Bone marrow smear. May-Grünwald-Giemsa stain:
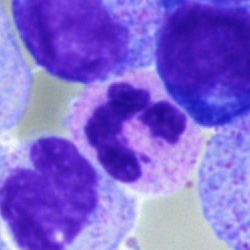Cell = neutrophil (segmented).